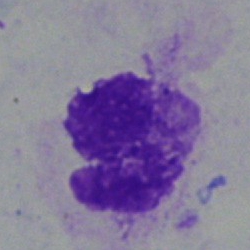
An artefact on a bone marrow smear.